Bone marrow aspirate smear — 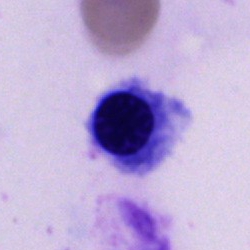 Specimen: bone marrow aspirate smear.
Morphological class: erythroblast.
Lineage: erythroid.